Bone marrow aspirate smear.
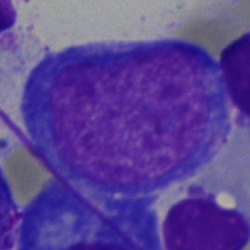Cell type: proerythroblast.